Bone marrow aspirate smear: 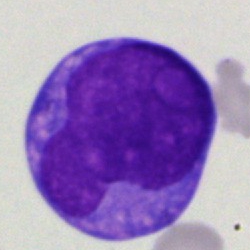Morphological class = blast.